Single-cell crop · bone marrow aspirate smear — 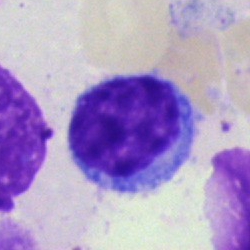 Q: Which cell type is shown here?
A: It is a lymphocyte.